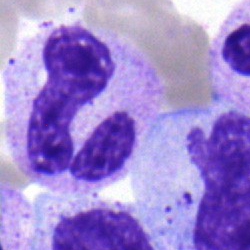
Single-cell crop from a bone marrow smear: neutrophil (band).